Bone marrow smear.
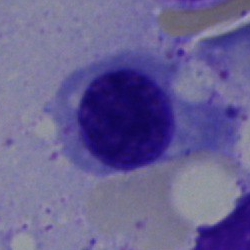 Cell — erythroblast.